Brightfield microscopy, 40× oil immersion. Bone marrow smear. 250×250 px — 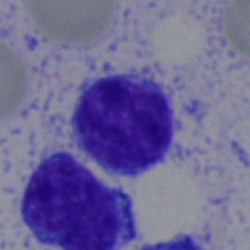
Classification — lymphocyte.